Peripheral blood smear:
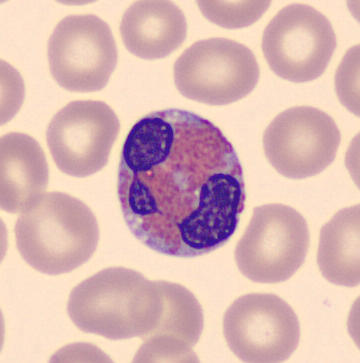 Morphological class: eosinophilic granulocyte.